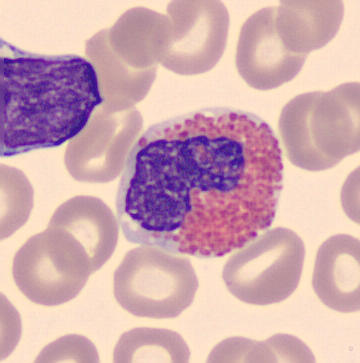

Preparation: Peripheral blood smear.

Showing an eosinophilic granulocyte.